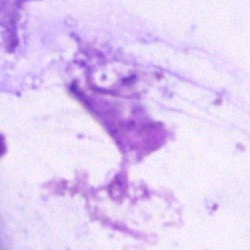Q: What is shown here?
A: An artifact.